Bone marrow smear:
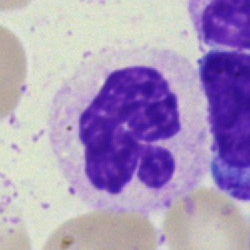Q: What type of cell is this?
A: This is a segmented neutrophil.